250 by 250 pixels. Brightfield, 40× oil-immersion objective. Bone marrow smear:
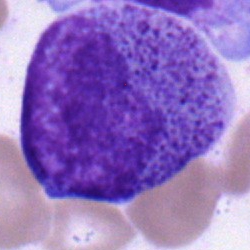
Morphology consistent with a promyelocyte.